Bone marrow aspirate smear; 40× objective, oil immersion: 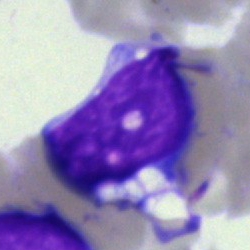 Showing a blast cell.